Bone marrow smear. 250×250:
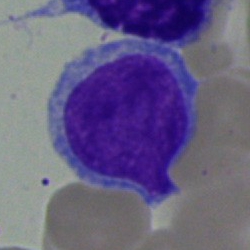
The cell is blast.